Bone marrow smear · cell of interest centered in the field · brightfield microscopy, 40× oil immersion.
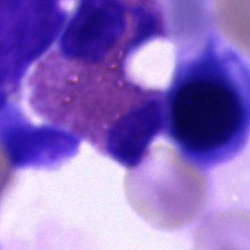 The cell shown is an eosinophil.